Bone marrow aspirate smear: 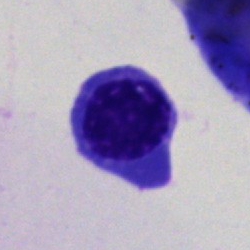

Cell at the center identified as an erythroblast.